Bone marrow smear · May-Grünwald-Giemsa/Pappenheim stain: 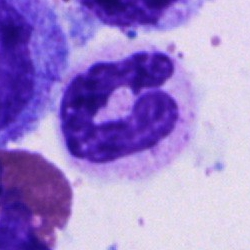
The classification is stab cell.